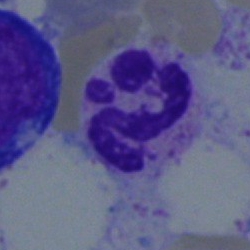

A polymorphonuclear neutrophil.